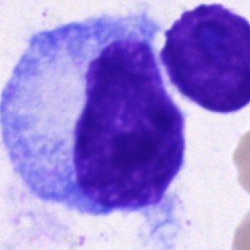Cell at the center identified as a promyelocyte.